Bone marrow smear; 250 by 250 pixels:
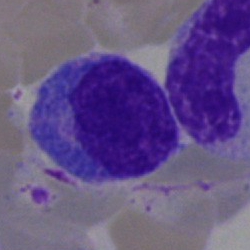 The cell shown is a lymphocyte.